Bone marrow aspirate smear — 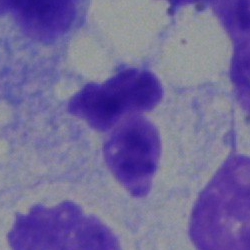Cell at the center identified as a polymorphonuclear neutrophil.